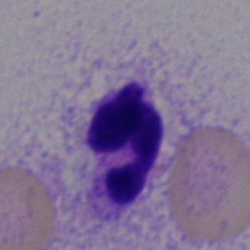 Morphological class — segmented neutrophil.